Bone marrow smear:
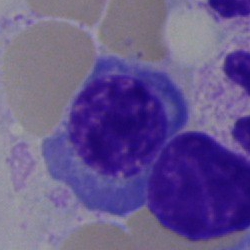 Morphology consistent with a nucleated red blood cell.